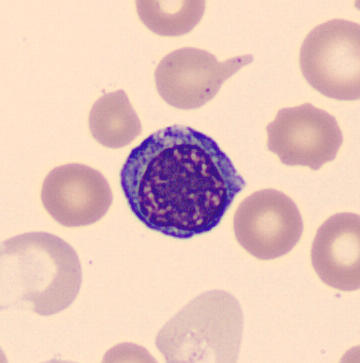

Cell — nucleated red blood cell.